Bone marrow aspirate smear · May-Grünwald-Giemsa stain
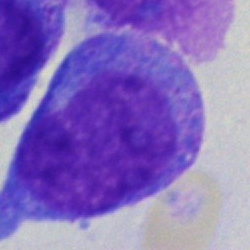 Morphology consistent with a blast.